Bone marrow aspirate smear.
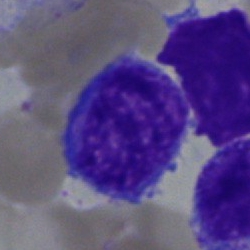 Impression — lymphocyte.